Cropped around one cell; peripheral blood smear:
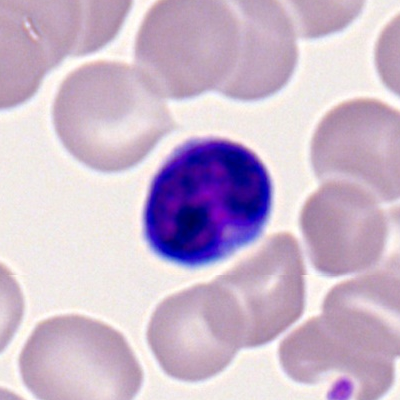

Cell type: typical lymphocyte.